Bone marrow smear: 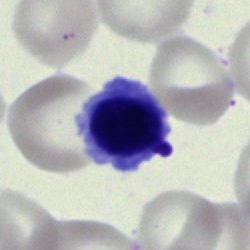Morphology consistent with a normoblast.